Peripheral blood film. 400 by 400 pixels:
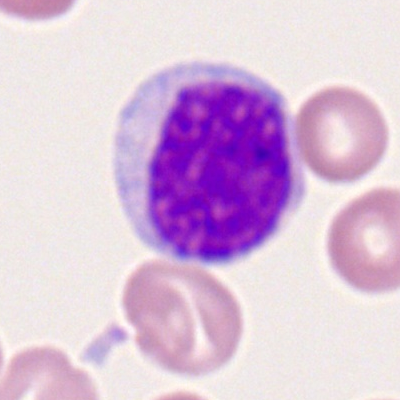
Morphological class — typical lymphocyte.